Bone marrow smear: 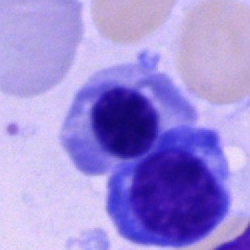Impression → erythroblast.